250×250 px · bone marrow smear.
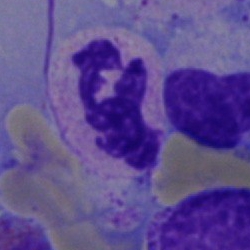

A segmented neutrophil.